Bone marrow smear · brightfield, 40× oil-immersion objective · Pappenheim-stained: 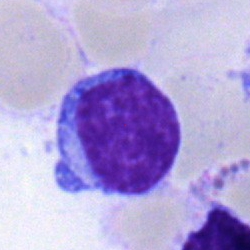The morphological class is lymphocyte.